Bone marrow smear
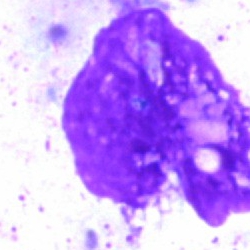
Q: What is shown here?
A: Artifact.